250×250 px. Bone marrow aspirate smear. May-Grünwald-Giemsa/Pappenheim stain — 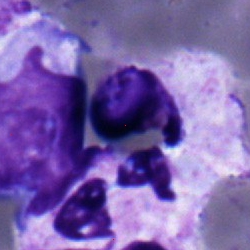{"cell_type": "neutrophil (segmented)", "lineage": "myeloid"}